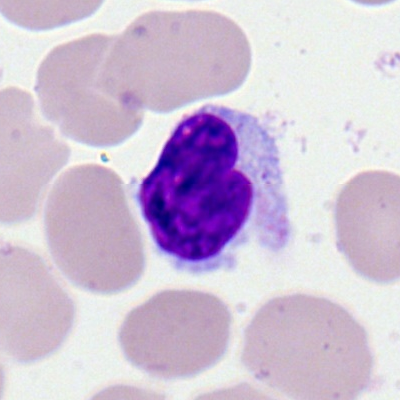

Q: What is the morphological classification of this cell?
A: This is a lymphocyte.